Peripheral blood smear. Cropped around one cell. 100× oil immersion, 14.14 px/µm.
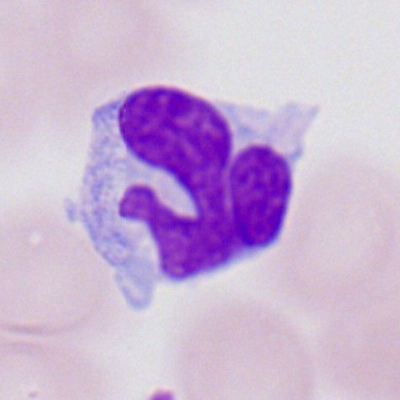 Showing a monocyte.